40× objective, oil immersion; bone marrow aspirate smear; May-Grünwald-Giemsa/Pappenheim stain.
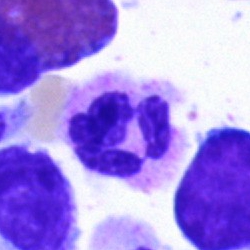Q: Which cell type is shown here?
A: A polymorphonuclear neutrophil.